Bone marrow smear. 40× oil immersion. Cell of interest centered in the field
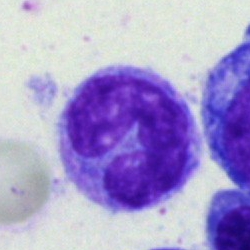
Q: Which cell type is shown here?
A: This is a monocyte.